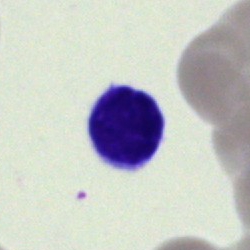

This is a lymphocyte.